May-Grünwald-Giemsa/Pappenheim stain. Single-cell crop. Bone marrow aspirate smear — 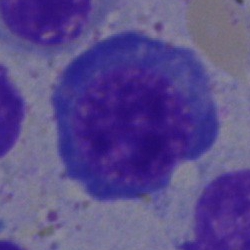
Nucleated red blood cell.